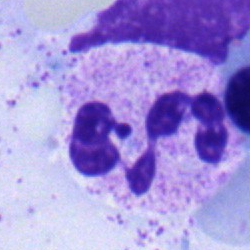
The classification is segmented neutrophil.